Bone marrow smear.
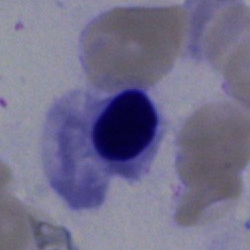
Impression → normoblast.